Bone marrow aspirate smear. MGG-stained — 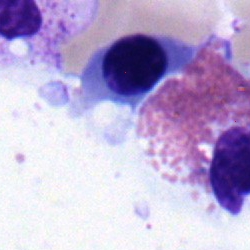A normoblast.